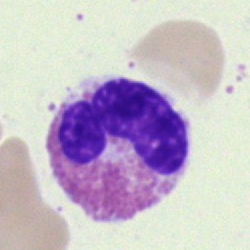Morphology — basophil.